Bone marrow aspirate smear:
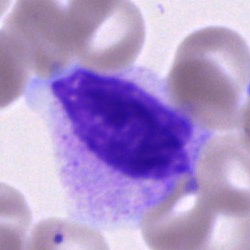This is an unidentifiable cell.